Image size 250×250. Bone marrow smear — 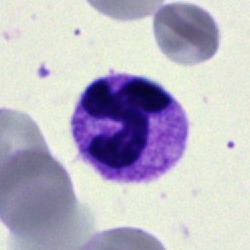Cell type: polymorphonuclear neutrophil.